Bone marrow aspirate smear
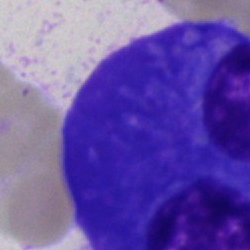The cell type is plasmacyte.